Bone marrow smear:
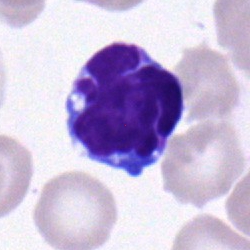 Specimen: bone marrow smear.
Morphological class: lymphocyte.
Lineage: lymphoid.